Bone marrow smear — 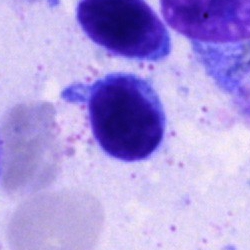 Q: Which cell type is shown here?
A: Lymphocyte.